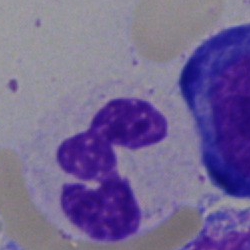 The cell shown is a neutrophil (segmented).